Image size 250×250 · bone marrow aspirate smear · brightfield microscopy, 40× oil immersion:
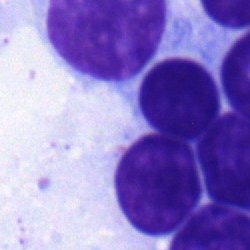

Impression → lymphocyte.